Peripheral blood film.
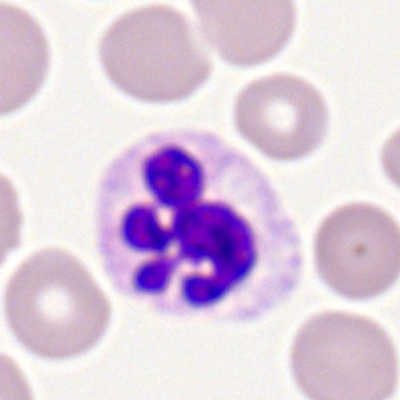Cell type = polymorphonuclear neutrophil.